Bone marrow aspirate smear
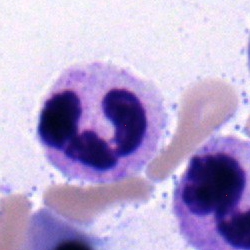 Cell type = neutrophil (segmented).